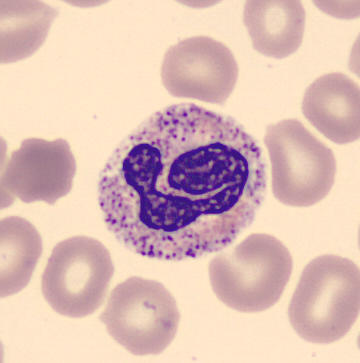
Q: Which cell type is shown here?
A: It is a segmented neutrophil. Preparation: Peripheral blood film; May-Grünwald-Giemsa-stained; image size 360×363.